Bone marrow aspirate smear · 250×250: 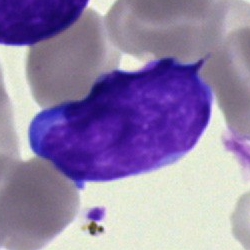 Cell type = blast.